MGG-stained; image size 250×250; bone marrow smear: 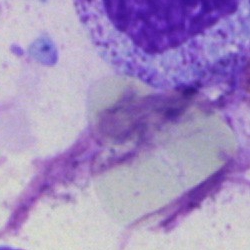

Cell at the center identified as an artefact.